Image size 250×250; bone marrow smear:
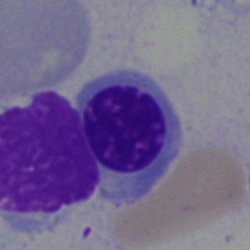

Showing a nucleated red cell.